Bone marrow aspirate smear. May-Grünwald-Giemsa stain: 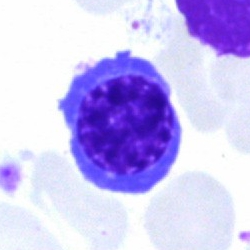 Morphology consistent with a normoblast.